Peripheral blood film — 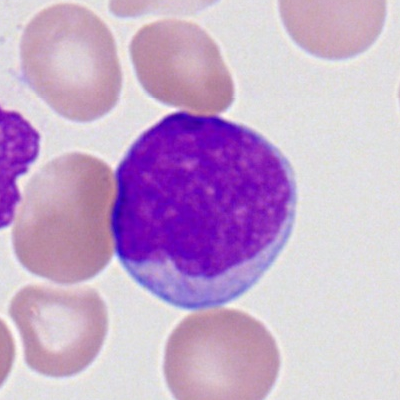 Specimen: peripheral blood film.
Cell type: myeloid blast.
Lineage: myeloid.